Bone marrow aspirate smear. 250×250 — 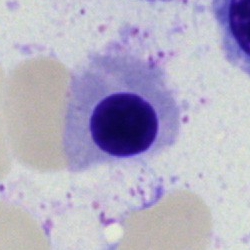

An erythroblast.